Bone marrow aspirate smear — 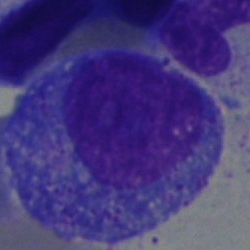 Morphology consistent with a promyelocyte.